Image size 250×250; bone marrow smear
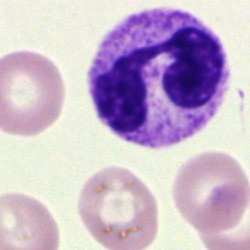Showing a polymorphonuclear neutrophil.